May Grünwald-Giemsa stain. Peripheral blood film. 360×363 px: 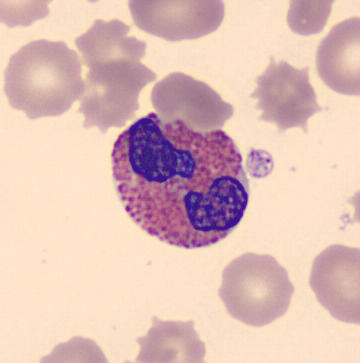

The morphological class is eosinophilic granulocyte.